May-Grünwald-Giemsa stain · cell of interest centered in the field · bone marrow smear
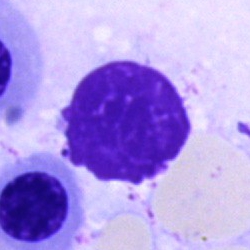 {"cell_type": "artifact"}